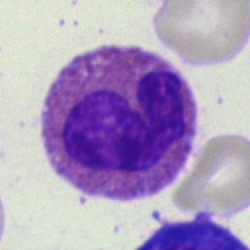Specimen: bone marrow smear.
Cell type: eosinophil.
Lineage: myeloid.